Image size 250×250; bone marrow smear
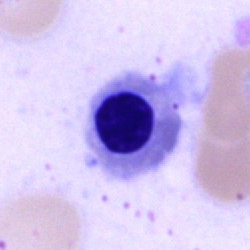The cell type is nucleated red cell.